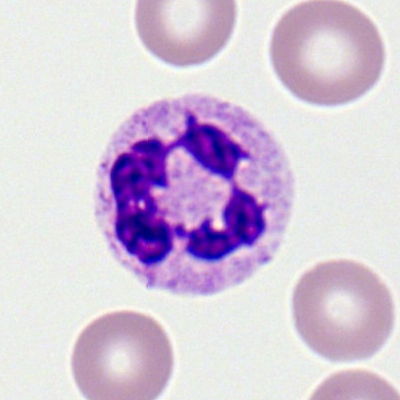

Cell at the center identified as a neutrophil (segmented).